May-Grünwald-Giemsa stain. Bone marrow smear.
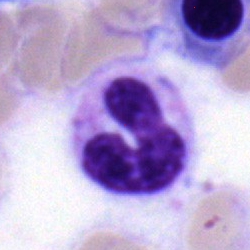Cell type — stab cell.